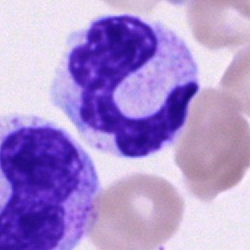 Cell = segmented neutrophil.